Bone marrow aspirate smear — 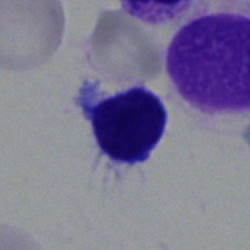

Q: What is shown here?
A: This is a lymphocyte.